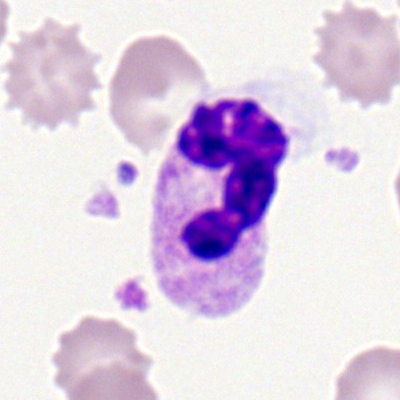
Morphology — polymorphonuclear neutrophil.